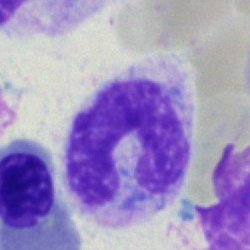Cell type: stab cell.